Image size 400×400; cropped around one cell; peripheral blood film:
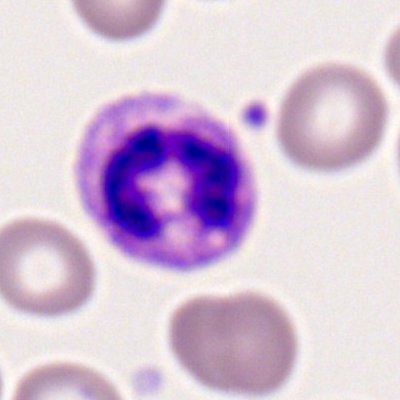

Cell type — neutrophil (segmented).